Bone marrow aspirate smear. May-Grünwald-Giemsa/Pappenheim stain. Image size 250×250 — 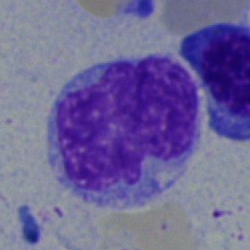 Q: Identify the cell.
A: A monocyte.